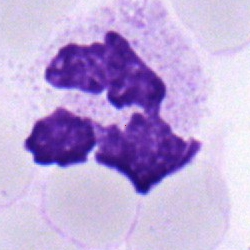
Bone marrow aspirate smear, cell at the center — neutrophil (segmented).